Bone marrow smear — 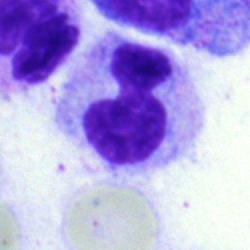
Q: Which cell type is shown here?
A: Polymorphonuclear neutrophil.